Bone marrow smear
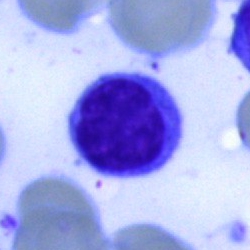 Morphological class — lymphocyte.